Bone marrow aspirate smear
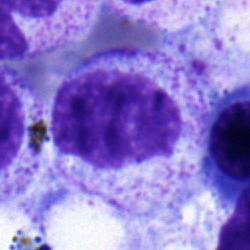

A myelocyte.